Bone marrow smear. Image size 250×250
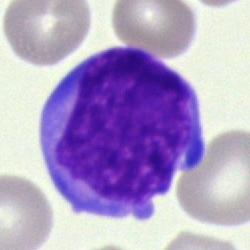 Cell at the center identified as a blast.